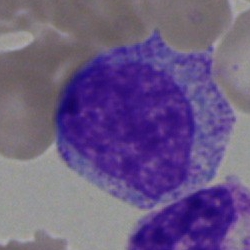 Q: Which cell type is shown here?
A: Myelocyte.